Bone marrow smear
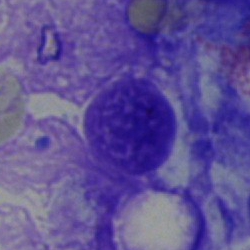
Q: What is shown here?
A: An artifact.